Bone marrow aspirate smear · brightfield microscopy, 40× oil immersion: 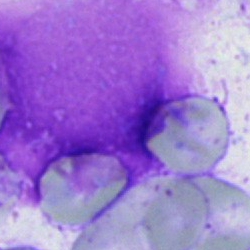

Cell — artefact.